40× oil immersion; bone marrow smear; May-Grünwald-Giemsa/Pappenheim stain: 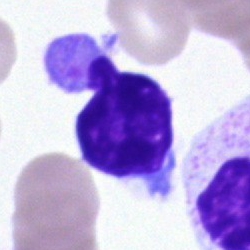
Cell type — lymphocyte.